Bone marrow aspirate smear. Single-cell crop
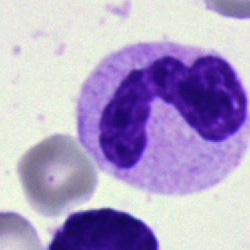Q: What type of cell is this?
A: A polymorphonuclear neutrophil.